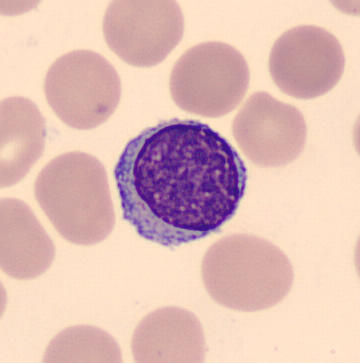 Specimen: peripheral blood film.
Morphological class: lymphocyte.
Lineage: lymphoid.